Bone marrow aspirate smear. Image size 250×250.
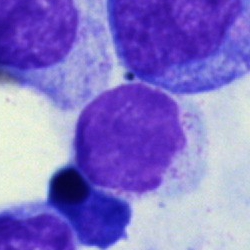Cell type: artifact.